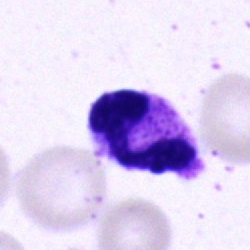 This is a segmented neutrophil.